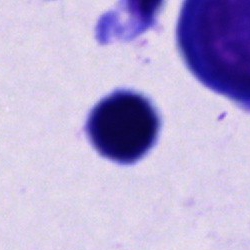 Cell: unidentifiable cell.